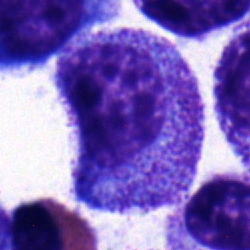 Morphology consistent with a promyelocyte.